Pappenheim-stained; bone marrow smear
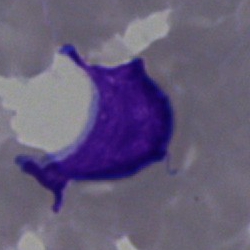The classification is lymphocyte.